Pappenheim-stained; 250×250 px; bone marrow smear: 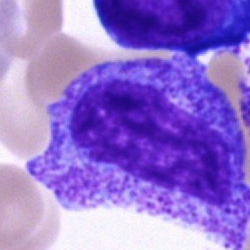 Morphology consistent with a progranulocyte.